Bone marrow aspirate smear:
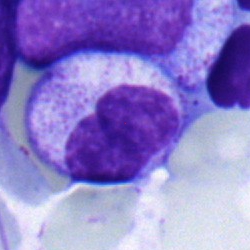

This is a metamyelocyte.